Peripheral blood film · imaged on a CellaVision DM96 analyser · 360 by 363 pixels.
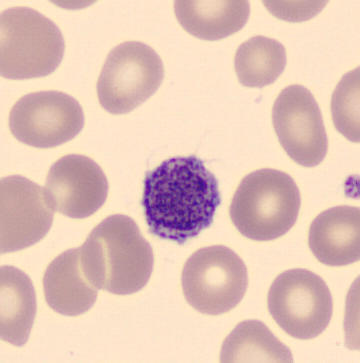A thrombocyte.